Bone marrow aspirate smear · cell of interest centered in the field
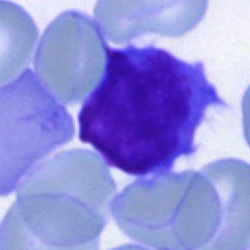
The cell shown is a lymphocyte.